Bone marrow aspirate smear:
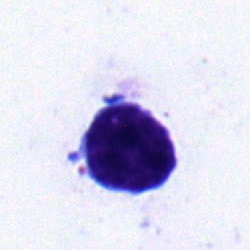 Specimen: bone marrow smear.
Classification: lymphocyte.
Lineage: lymphoid.